Bone marrow smear: 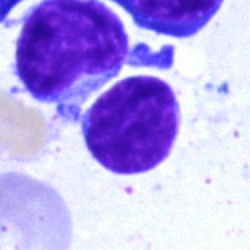
Q: What is the morphological classification of this cell?
A: It is a lymphocyte.